Peripheral blood film · Romanowsky-type stain
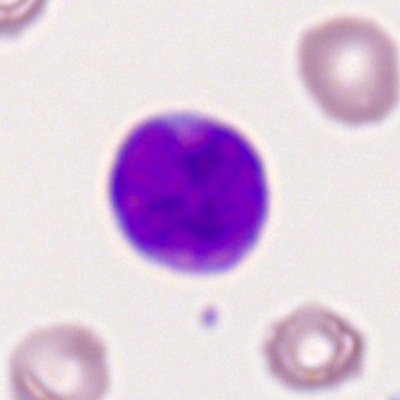
A myeloid blast.